Bone marrow aspirate smear.
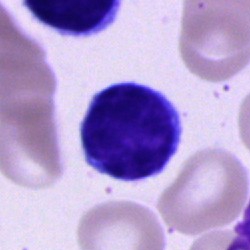Morphology consistent with a lymphocyte.